Bone marrow aspirate smear — 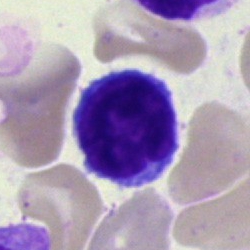

Morphology — lymphocyte.